Bone marrow aspirate smear: 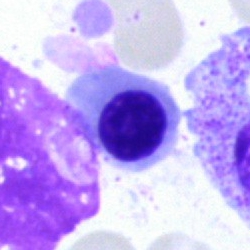 Cell at the center identified as a normoblast.